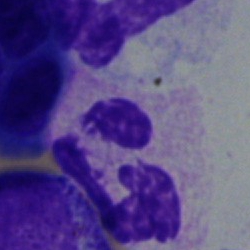Q: Which cell type is shown here?
A: Neutrophil (segmented).